Bone marrow aspirate smear. 250×250: 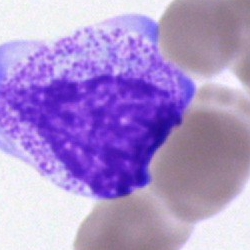
This is a myelocyte.